Bone marrow smear · 40× oil immersion:
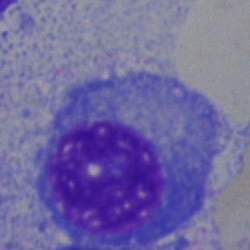

Morphology → plasmacyte.